Bone marrow aspirate smear
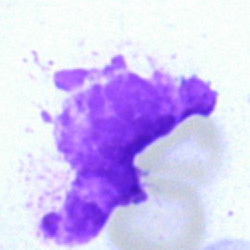Q: What is shown here?
A: Artefact.